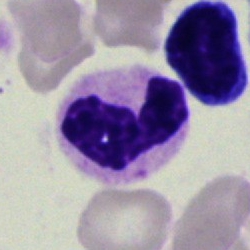
Single-cell crop from a bone marrow smear: stab cell.